Bone marrow aspirate smear; single-cell crop — 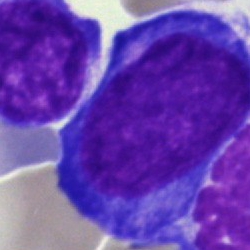This is a proerythroblast.